Bone marrow smear.
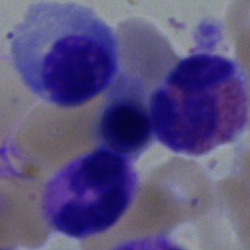Showing an eosinophil.